Image size 250×250. Brightfield microscopy, 40× oil immersion. Bone marrow aspirate smear: 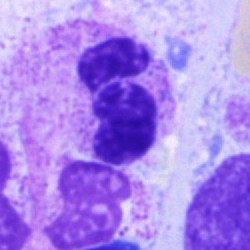
Specimen: bone marrow aspirate smear.
Morphological class: polymorphonuclear neutrophil.